Bone marrow aspirate smear. May-Grünwald-Giemsa/Pappenheim stain.
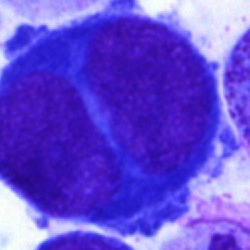
Classification: pronormoblast.